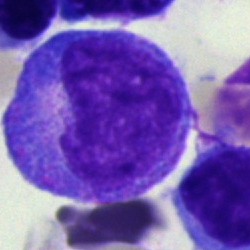
This is a promyelocyte.